Cropped around one cell. Bone marrow aspirate smear
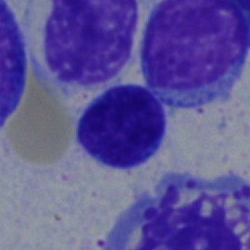 Classification — lymphocyte.